Bone marrow smear: 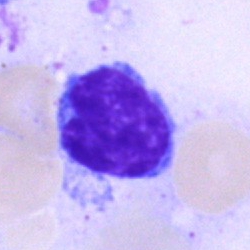{"cell_type": "lymphocyte"}